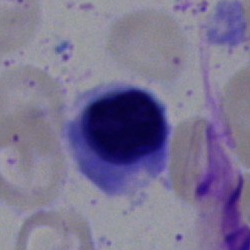

Morphology — nucleated red blood cell.